Peripheral blood film — 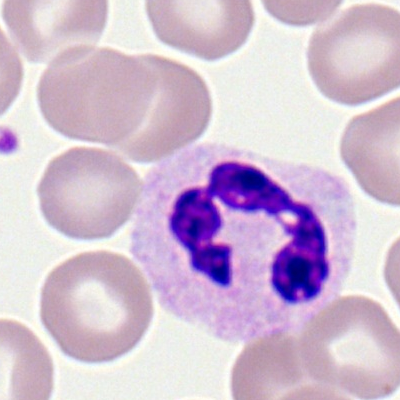
Q: What is the morphological classification of this cell?
A: This is a polymorphonuclear neutrophil.